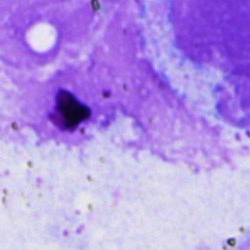
The classification is artifact.